Brightfield microscopy, 40× oil immersion · bone marrow smear
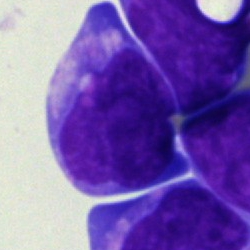
Classification: blast.